Romanowsky-type stain · peripheral blood smear · single-cell crop:
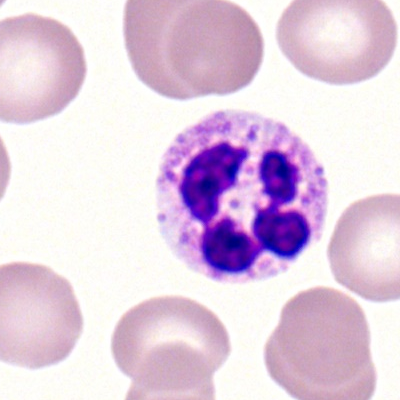 Specimen: peripheral blood smear.
Cell: polymorphonuclear neutrophil.
Lineage: myeloid.